Bone marrow aspirate smear: 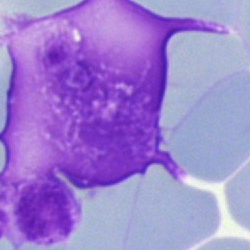Specimen: bone marrow aspirate smear.
Morphological class: artifact.